Bone marrow smear; 40× objective, oil immersion; image size 250×250:
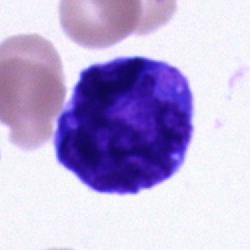
The cell type is unidentifiable cell.